250×250 px · cell of interest centered in the field · bone marrow smear — 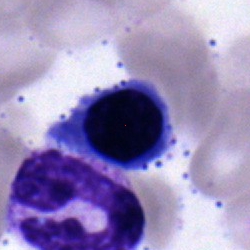Showing a nucleated red cell.